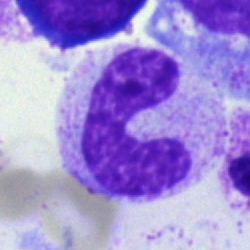
Q: Identify the cell.
A: It is a band neutrophil.